Peripheral blood smear · 400×400 · Romanowsky stain — 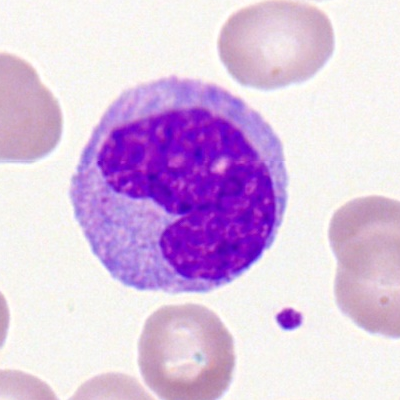 Specimen: peripheral blood film.
Morphological class: monocyte.
Lineage: myeloid.